Peripheral blood film
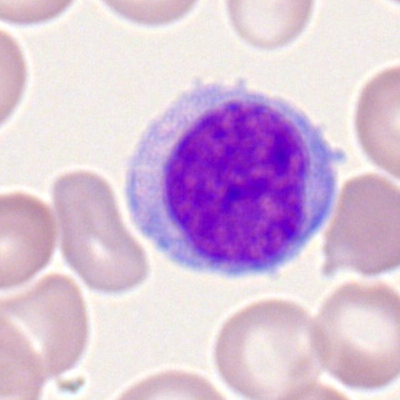
{"cell_type": "monocyte", "lineage": "myeloid"}